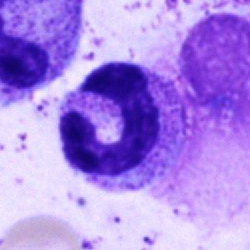Q: What is the morphological classification of this cell?
A: Stab cell.